Bone marrow aspirate smear.
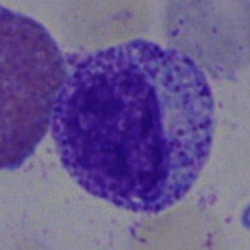
Cell at the center identified as a myelocyte.